Bone marrow aspirate smear:
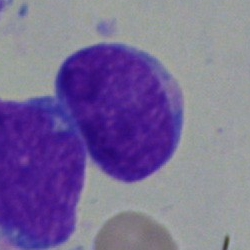Impression — blast cell.